Peripheral blood smear: 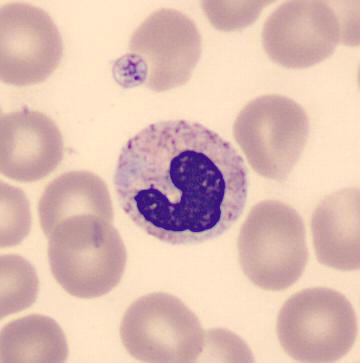
{"cell_type": "neutrophil (band)"}